Bone marrow smear — 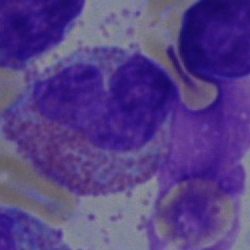

Q: What type of cell is this?
A: It is an eosinophil.